Bone marrow smear
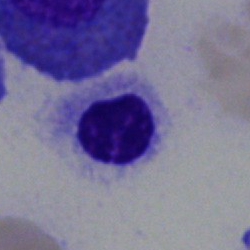Showing a nucleated red cell.